Bone marrow aspirate smear · 40× oil immersion · 250×250 px.
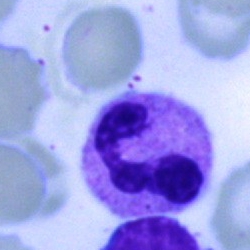
Impression → neutrophil (segmented).